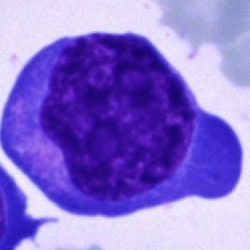Q: What is the morphological classification of this cell?
A: It is a blast cell.